Bone marrow aspirate smear — 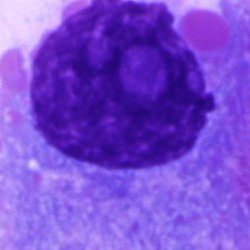

{"cell_type": "plasmacyte", "lineage": "lymphoid"}